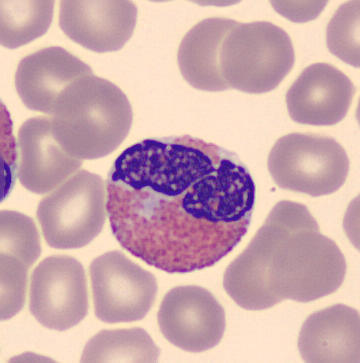

Imaged on a CellaVision DM96 analyser. Cell of interest centered in the field. Specimen: peripheral blood smear.
Classification: eosinophil.